Bone marrow aspirate smear; single-cell crop.
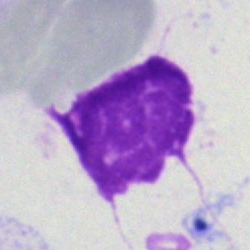
Cell — artifact.